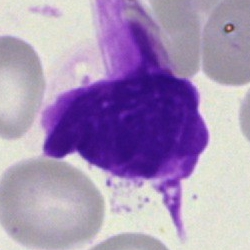

Q: What is shown here?
A: An artefact.